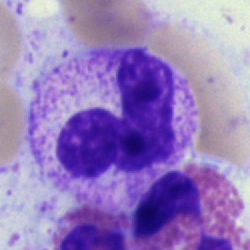
The morphological class is band neutrophil.